Bone marrow smear — 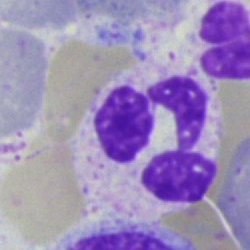

Morphology consistent with a segmented neutrophil.